Bone marrow aspirate smear · image size 250×250 · brightfield microscopy, 40× oil immersion.
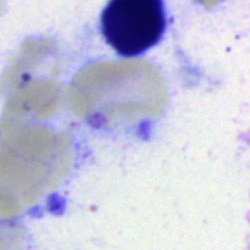
Classification — unidentifiable cell.